Bone marrow aspirate smear.
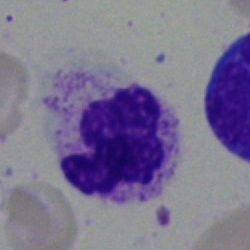

The cell shown is a segmented neutrophil.